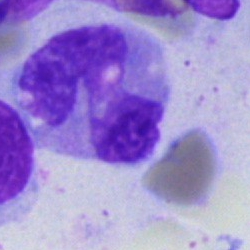 Cell — stab cell.